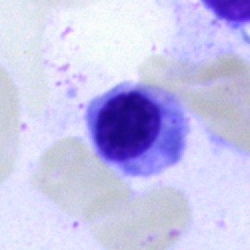Cell = nucleated red cell.